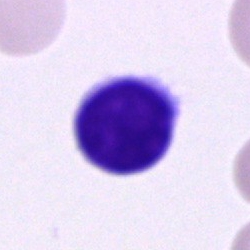Specimen: bone marrow aspirate smear.
Classification: lymphocyte.